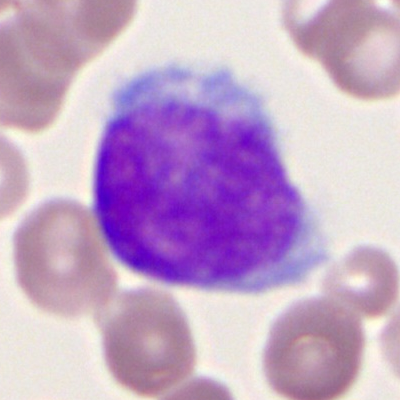 Single-cell crop from a peripheral blood smear: myeloblast.